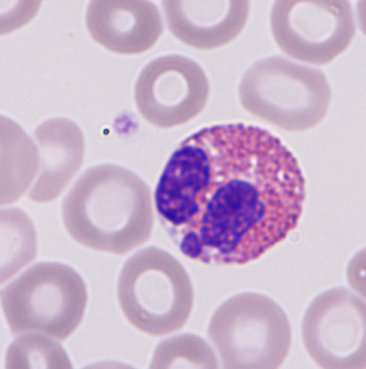
Specimen: peripheral blood film.
Morphological class: eosinophil.
Lineage: myeloid.